Bone marrow aspirate smear.
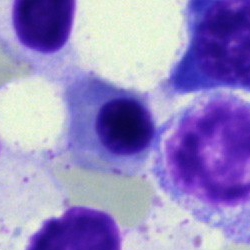Classification — nucleated red blood cell.